Bone marrow aspirate smear
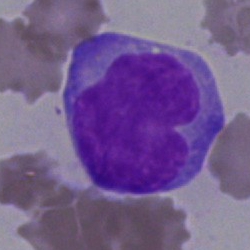
A blast.